Image size 250×250. Bone marrow smear.
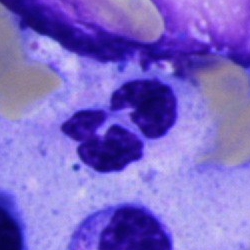Specimen: bone marrow smear.
Cell type: polymorphonuclear neutrophil.
Lineage: myeloid.